Bone marrow aspirate smear:
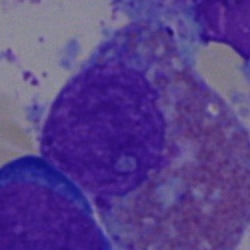This is an eosinophil.